Bone marrow smear
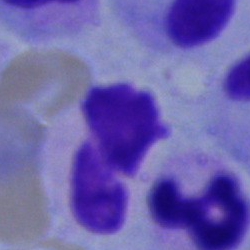This is a segmented neutrophil.